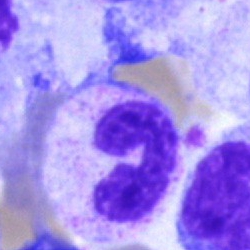 Bone marrow aspirate smear, cell at the center — polymorphonuclear neutrophil.